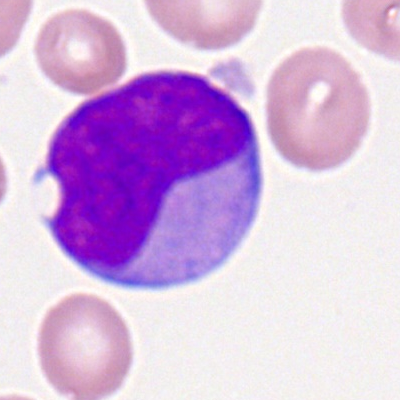

Q: What is the morphological classification of this cell?
A: This is a myeloblast.